Bone marrow aspirate smear: 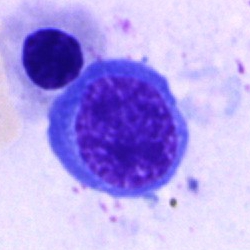

Morphology consistent with a nucleated red cell.